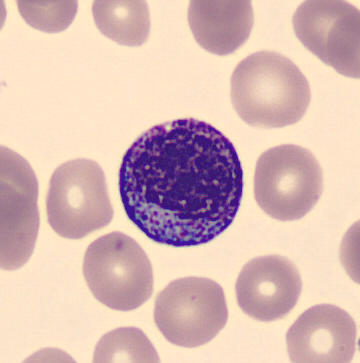
Acquisition: Peripheral blood film. 360×363 px. May Grünwald-Giemsa stain.

{"cell_type": "myelocyte"}